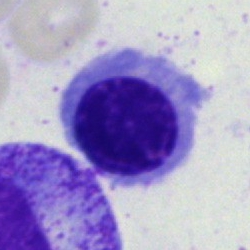
Morphology → nucleated red blood cell.